Bone marrow aspirate smear — 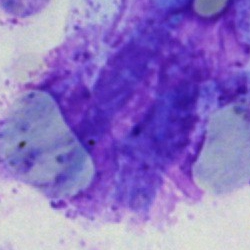

This is an artifact.